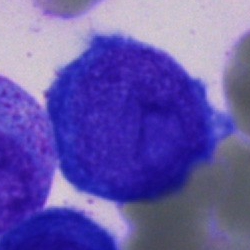

Q: Identify the cell.
A: A blast.